Brightfield microscopy, 40× oil immersion · bone marrow smear: 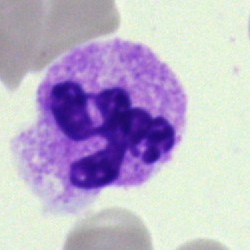

Morphological class = neutrophil (segmented).